40× objective, oil immersion · bone marrow aspirate smear · field centered on one cell: 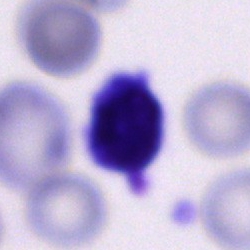
Morphology consistent with an unidentifiable cell.